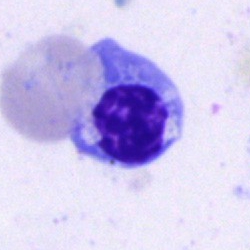A nucleated red blood cell.